Bone marrow smear.
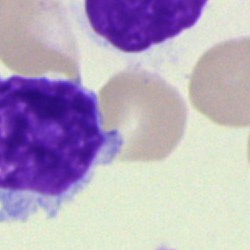
Cell at the center identified as a lymphocyte.